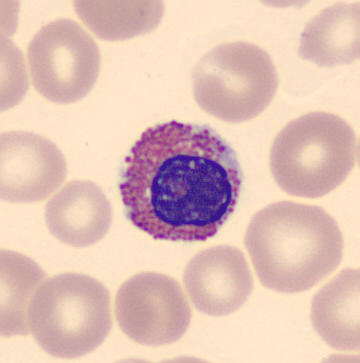 Cell type: eosinophil.